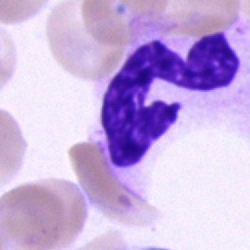The cell is segmented neutrophil.